Peripheral blood film; Romanowsky-type stain:
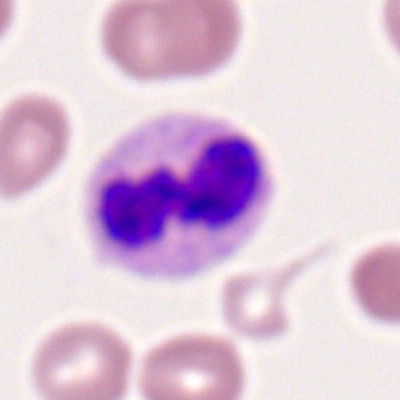Morphology consistent with a polymorphonuclear neutrophil.